40× objective, oil immersion. Bone marrow smear — 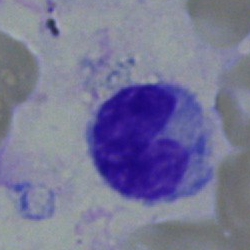 A monocyte.